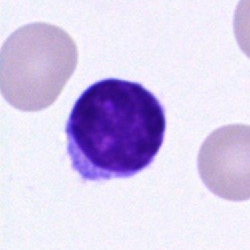 Q: Identify the cell.
A: A lymphocyte.